Bone marrow aspirate smear. Brightfield, 40× oil-immersion objective. Cell of interest centered in the field:
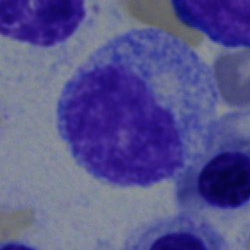
Cell at the center identified as a myelocyte.